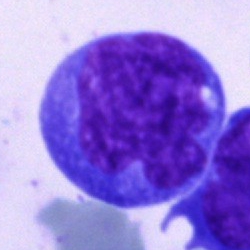Specimen: bone marrow aspirate smear.
Cell: blast cell.